Bone marrow aspirate smear · 40× oil immersion — 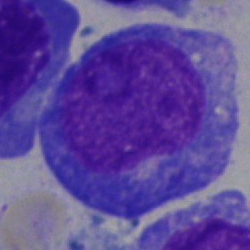
Specimen: bone marrow aspirate smear.
Cell type: blast.